Bone marrow aspirate smear:
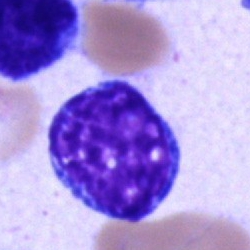
Specimen: bone marrow smear.
Morphological class: blast.